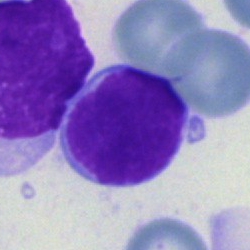
Morphology consistent with a lymphocyte.